Single-cell crop · MGG-stained · bone marrow smear: 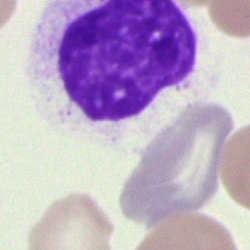

Specimen: bone marrow smear.
Cell type: artefact.